Bone marrow smear
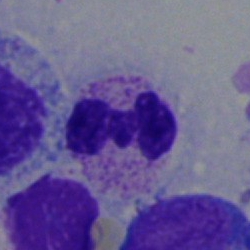
Cell at the center identified as a polymorphonuclear neutrophil.